MGG-stained. Bone marrow smear:
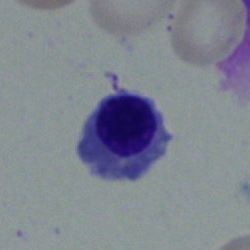

Morphology consistent with a normoblast.